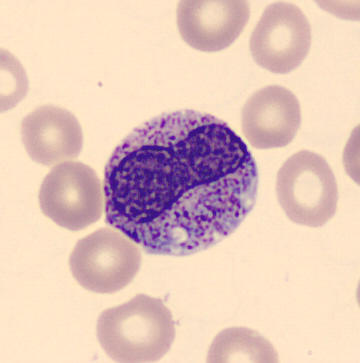
Q: What is the morphological classification of this cell?
A: This is a metamyelocyte.

Preparation: Peripheral blood film.